Image size 250×250; bone marrow aspirate smear:
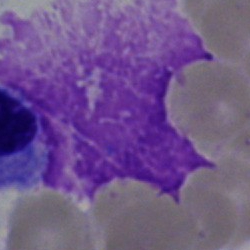Classification — artefact.